Peripheral blood smear.
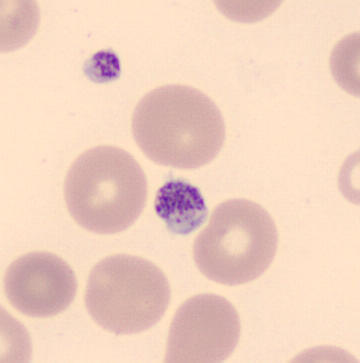Classification: thrombocyte.